Bone marrow aspirate smear — 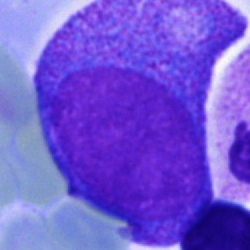Morphological class = promyelocyte.